Bone marrow smear:
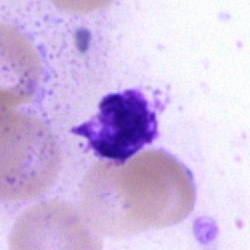
Cell type — artifact.